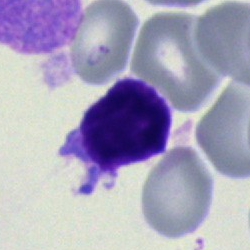

Bone marrow aspirate smear, cell at the center — lymphocyte.